Bone marrow smear. Single-cell crop — 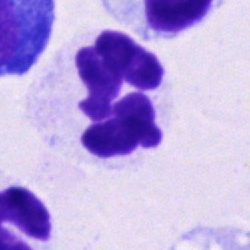Showing a polymorphonuclear neutrophil.